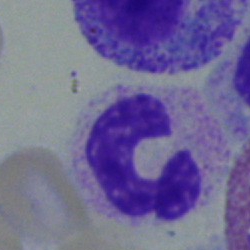
Bone marrow smear showing a neutrophil (segmented).